Image size 250×250; brightfield, 40× oil-immersion objective; bone marrow aspirate smear — 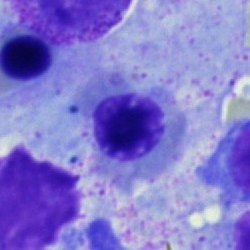 Showing a nucleated red cell.